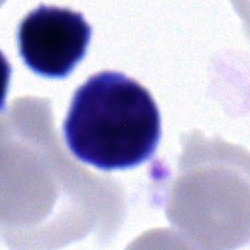 Cell at the center identified as a lymphocyte.